Bone marrow aspirate smear.
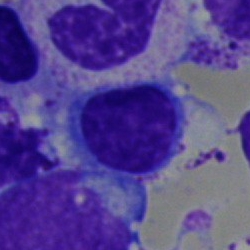

Showing a nucleated red blood cell.